Field centered on one cell · bone marrow smear · 40× oil immersion
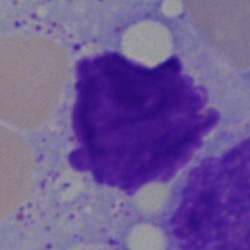 Showing an artifact.